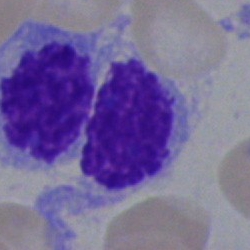

Cell at the center identified as a lymphocyte.